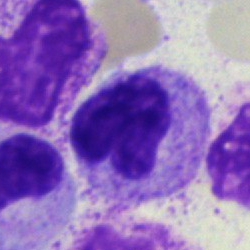
The cell type is polymorphonuclear neutrophil.